Bone marrow smear — 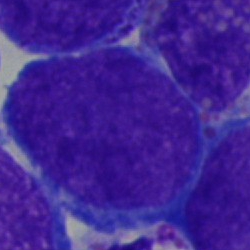
Morphology consistent with a blast cell.